Pappenheim-stained · bone marrow smear · 40× objective, oil immersion — 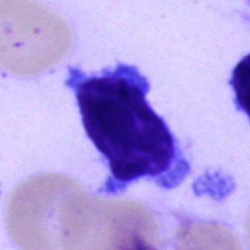Impression — lymphocyte.